250×250 px. Bone marrow smear
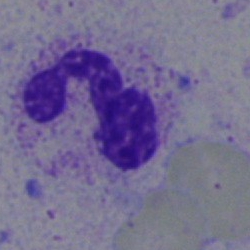Classification = polymorphonuclear neutrophil.